Pappenheim-stained. Bone marrow aspirate smear
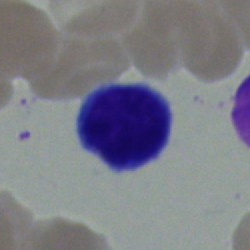

{"cell_type": "lymphocyte", "lineage": "lymphoid"}